Bone marrow aspirate smear:
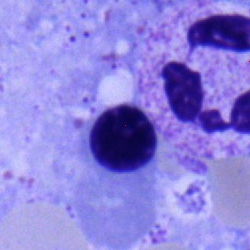Cell type — nucleated red blood cell.